Bone marrow smear; cropped around one cell
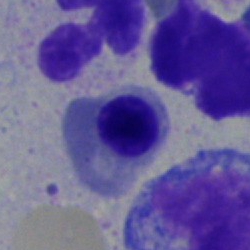 {"cell_type": "erythroblast", "lineage": "erythroid"}